Bone marrow aspirate smear · May-Grünwald-Giemsa/Pappenheim stain: 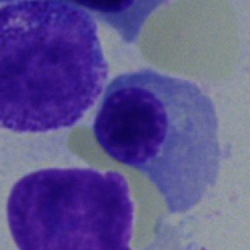

The cell type is normoblast.